Peripheral blood film · image size 400×400 · cropped around one cell:
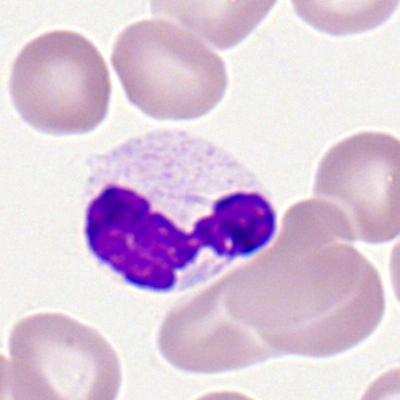

Impression → segmented neutrophil.